Peripheral blood film
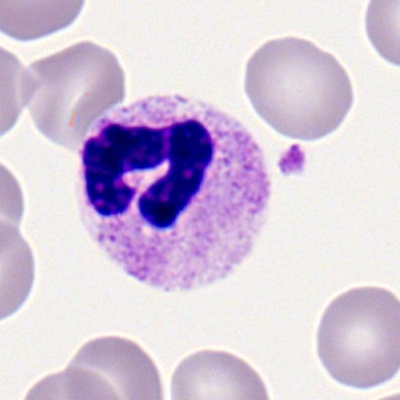 Q: What type of cell is this?
A: This is a neutrophil (segmented).